Bone marrow smear:
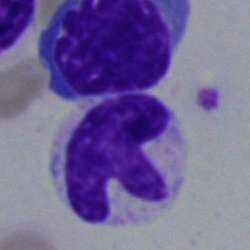
Cell at the center identified as a segmented neutrophil.